Bone marrow smear. Brightfield, 40× oil-immersion objective: 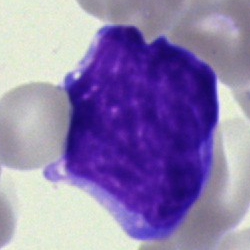
Cell — blast.